Brightfield microscopy, 40× oil immersion · cropped around one cell · bone marrow smear — 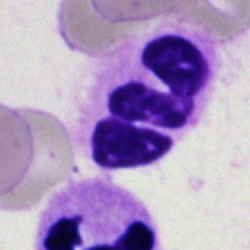 Classification — neutrophil (segmented).